Bone marrow aspirate smear; field centered on one cell
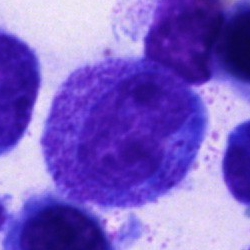 Impression → progranulocyte.